Bone marrow smear; 40× objective, oil immersion; single-cell crop: 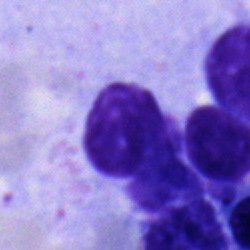 The cell type is lymphocyte.